Bone marrow aspirate smear; 250×250 px:
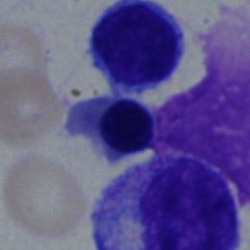Specimen: bone marrow aspirate smear.
Cell type: nucleated red blood cell.
Lineage: erythroid.